Image size 250×250. Pappenheim-stained. Bone marrow aspirate smear:
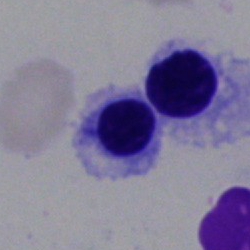 Q: Identify the cell.
A: Nucleated red cell.